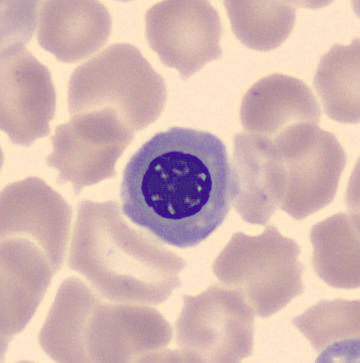 A nucleated red cell.